Bone marrow aspirate smear
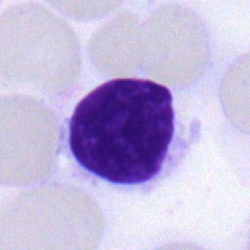

Q: What type of cell is this?
A: This is a lymphocyte.